Bone marrow aspirate smear · field centered on one cell · 40× oil immersion:
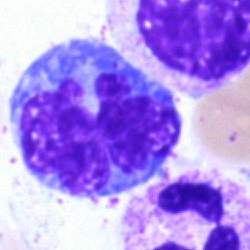 Q: What is the morphological classification of this cell?
A: Monocyte.